Bone marrow aspirate smear · 250×250.
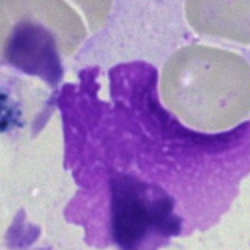 Q: What is shown here?
A: It is an artifact.